250×250; MGG-stained; bone marrow smear.
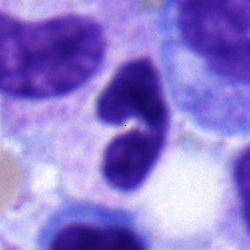Morphology — segmented neutrophil.